Bone marrow aspirate smear; May-Grünwald-Giemsa stain
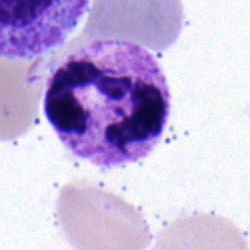
Morphology consistent with a segmented neutrophil.